Bone marrow smear
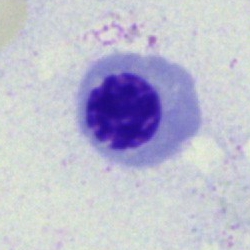

Q: What is the morphological classification of this cell?
A: An erythroblast.